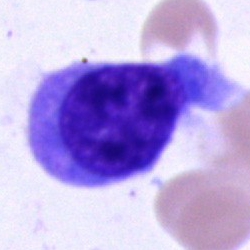
Impression → promyelocyte.